Bone marrow aspirate smear.
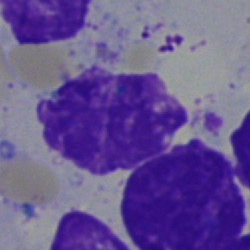The cell shown is an artefact.